Bone marrow aspirate smear · MGG-stained.
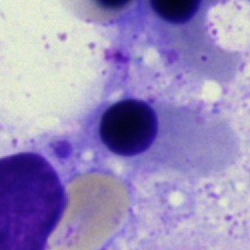

This is an erythroblast.